Bone marrow smear.
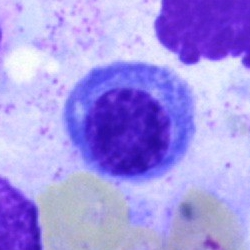

Cell at the center identified as an erythroblast.